Bone marrow aspirate smear.
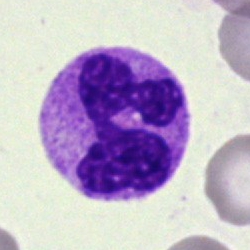 Q: Which cell type is shown here?
A: A segmented neutrophil.